Bone marrow aspirate smear:
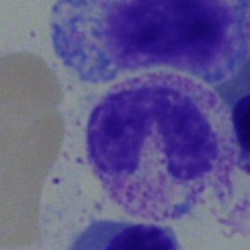Specimen: bone marrow aspirate smear.
Classification: stab cell.